Single-cell crop. 250×250 px. Bone marrow aspirate smear — 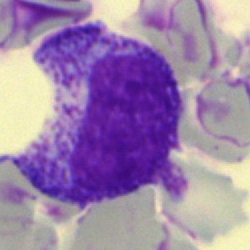A promyelocyte.